May-Grünwald-Giemsa/Pappenheim stain. Bone marrow aspirate smear. Brightfield microscopy, 40× oil immersion
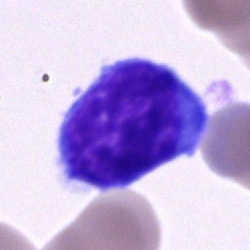 Cell: blast.